Bone marrow smear
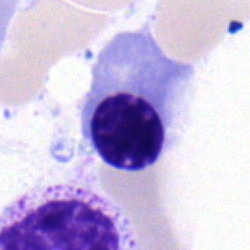
Nucleated red cell.